Bone marrow aspirate smear — 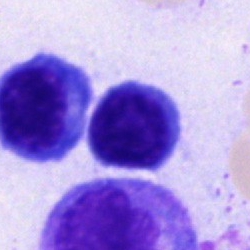The cell type is lymphocyte.